Image size 250×250; bone marrow aspirate smear:
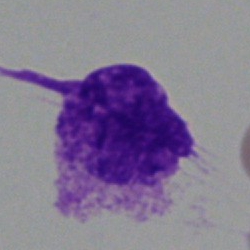
Cell type — artifact.